40× oil immersion. Bone marrow smear — 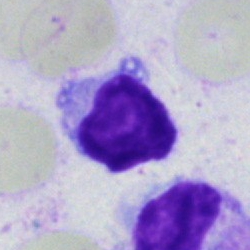 Specimen: bone marrow aspirate smear.
Morphological class: lymphocyte.
Lineage: lymphoid.